Peripheral blood smear.
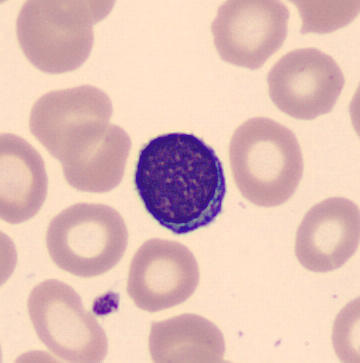
Q: Which cell type is shown here?
A: Lymphocyte.